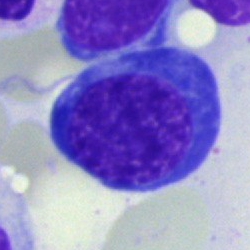Morphology consistent with an erythroblast.